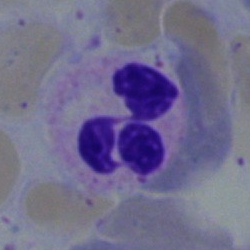 A neutrophil (segmented).